40× objective, oil immersion. Bone marrow smear: 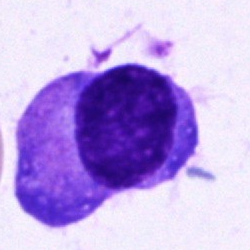Morphological class — plasmacyte.